250 by 250 pixels. Bone marrow smear — 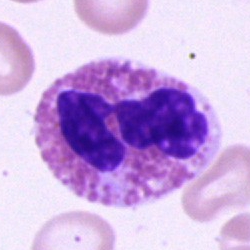An eosinophilic granulocyte.